MGG-stained; CellaVision DM96; peripheral blood smear:
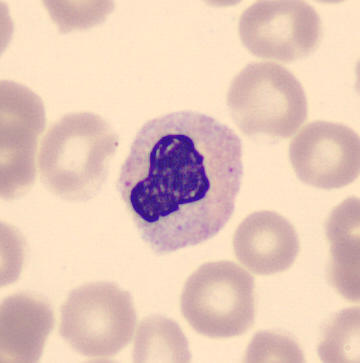 The morphological class is stab cell.